Bone marrow aspirate smear:
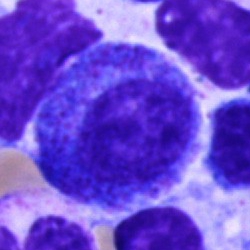 Showing a progranulocyte.